Bone marrow aspirate smear: 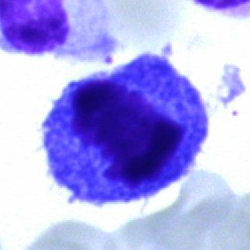 Q: What is shown here?
A: Artifact.